Bone marrow aspirate smear.
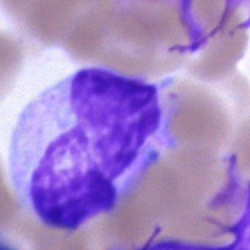 This is an unidentifiable cell.